Bone marrow smear.
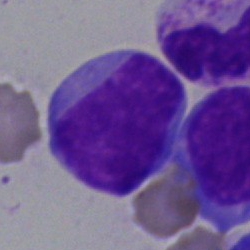 Impression → blast cell.